Bone marrow aspirate smear; single-cell crop; brightfield, 40× oil-immersion objective — 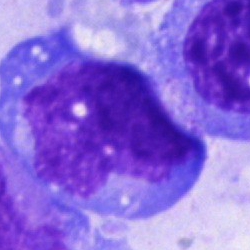
Cell: monocyte.